Bone marrow aspirate smear — 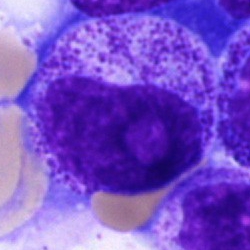The morphological class is myelocyte.